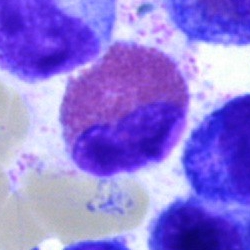{"cell_type": "eosinophilic granulocyte", "lineage": "myeloid"}